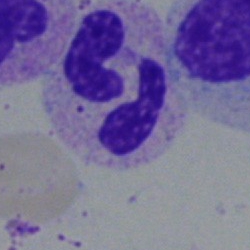

Cell — polymorphonuclear neutrophil.